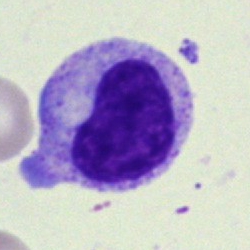Single-cell crop from a bone marrow smear: metamyelocyte.